Bone marrow smear — 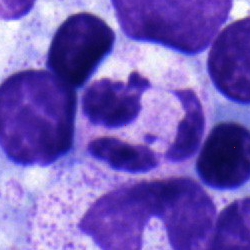Morphology — segmented neutrophil.